Peripheral blood smear: 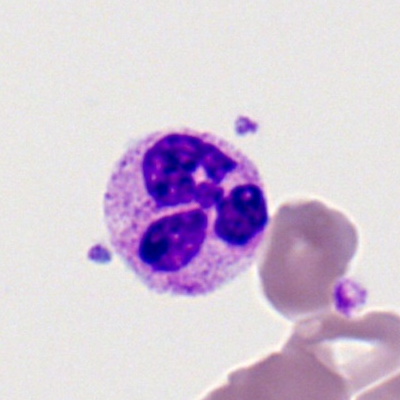 A segmented neutrophil.